Bone marrow smear:
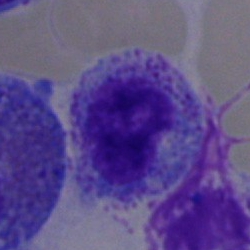

Specimen: bone marrow aspirate smear.
Classification: myelocyte.
Lineage: myeloid.